Bone marrow aspirate smear: 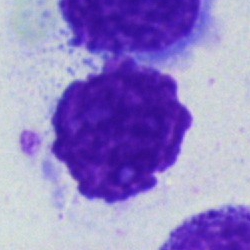An artefact.